Bone marrow smear; image size 250×250; brightfield microscopy, 40× oil immersion — 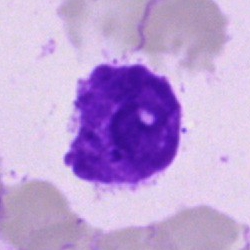Impression — artifact.